Bone marrow smear:
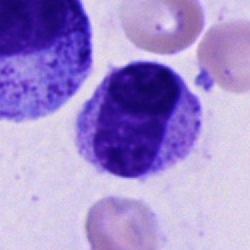 Morphology — unidentifiable cell.